Bone marrow aspirate smear:
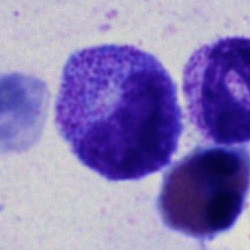

Cell type = band neutrophil.